Bone marrow aspirate smear. 250×250.
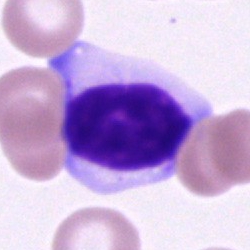 Cell type: lymphocyte.